Bone marrow aspirate smear. May-Grünwald-Giemsa stain. 40× oil immersion — 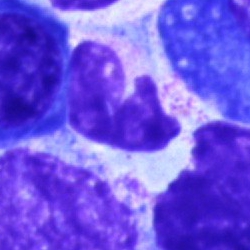

Q: What is the morphological classification of this cell?
A: A segmented neutrophil.